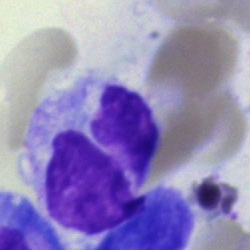 Monocyte.